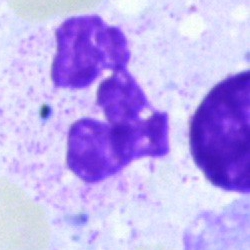Impression — segmented neutrophil.